Brightfield, 40× oil-immersion objective · bone marrow aspirate smear.
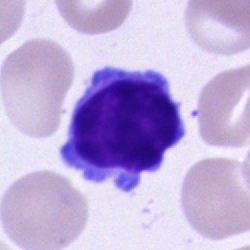Morphology → lymphocyte.